Bone marrow aspirate smear.
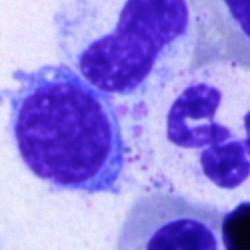

This is a lymphocyte.